Bone marrow aspirate smear. Single-cell crop: 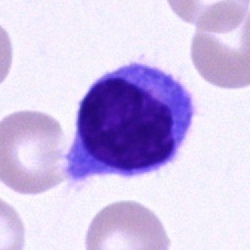

Lymphocyte.